Bone marrow smear. 250 by 250 pixels — 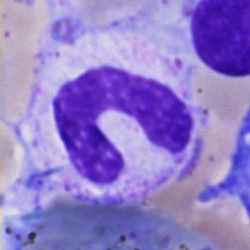Classification = band neutrophil.